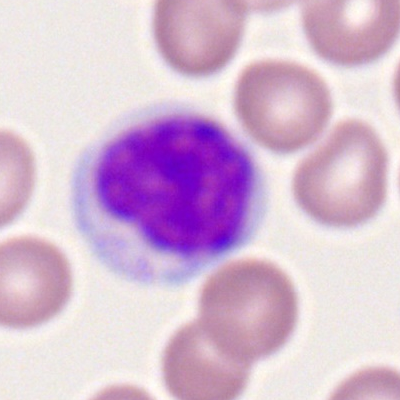

The cell shown is a typical lymphocyte.